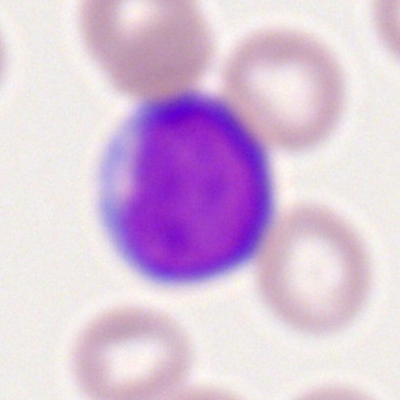 Morphology consistent with a myeloblast.